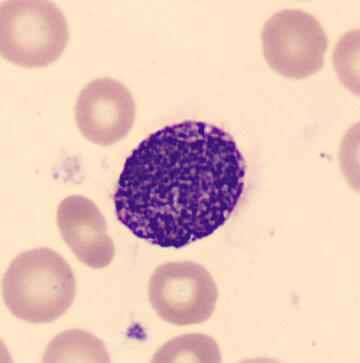 Identified as a basophilic granulocyte.